Bone marrow aspirate smear; 40× oil immersion.
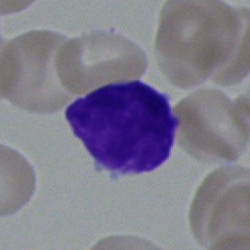

Classification: lymphocyte.